Cell of interest centered in the field · 400×400 · peripheral blood film
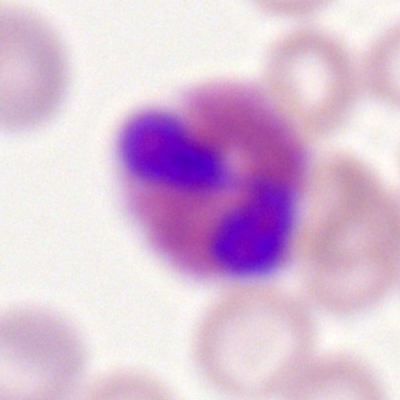 Specimen: peripheral blood film.
Classification: eosinophil.